Bone marrow aspirate smear: 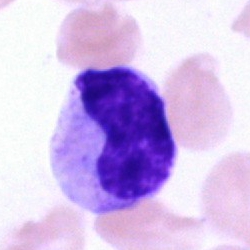 Specimen: bone marrow smear.
Cell: metamyelocyte.
Lineage: myeloid.